Bone marrow aspirate smear — 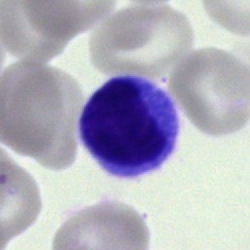This is a lymphocyte.